Pappenheim-stained. Bone marrow smear — 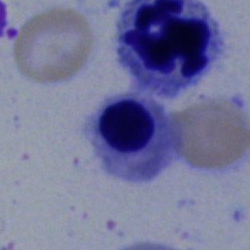Morphology consistent with a normoblast.